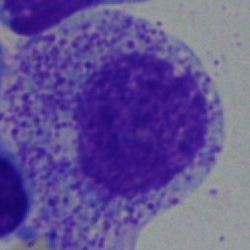

Cell type: myelocyte.